Bone marrow smear — 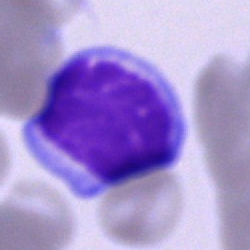

Q: What is shown here?
A: It is a lymphocyte.